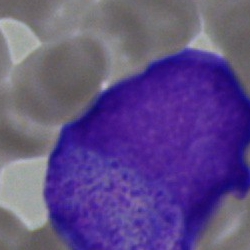

The cell shown is a blast.